Peripheral blood film: 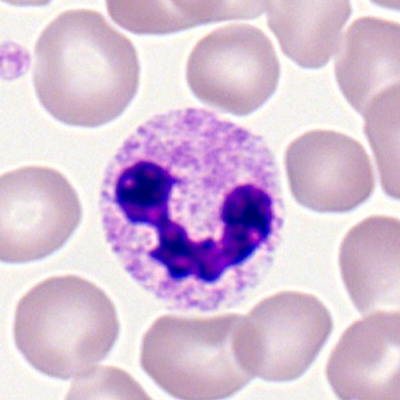 Morphological class: segmented neutrophil.